Bone marrow aspirate smear:
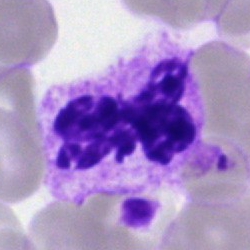Specimen: bone marrow aspirate smear.
Cell: neutrophil (segmented).
Lineage: myeloid.